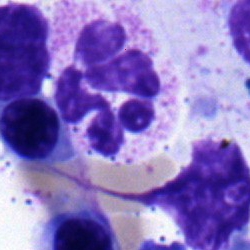Cell at the center identified as a segmented neutrophil.